Bone marrow aspirate smear:
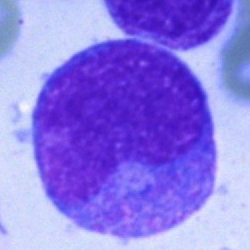A metamyelocyte.